Single-cell crop · 40× objective, oil immersion · bone marrow smear:
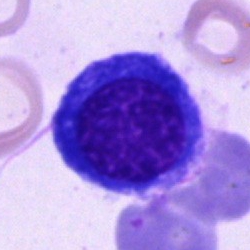 Specimen: bone marrow smear.
Cell: normoblast.
Lineage: erythroid.